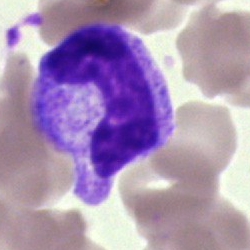
Specimen: bone marrow smear.
Morphological class: neutrophil (band).